Bone marrow aspirate smear · 40× objective, oil immersion: 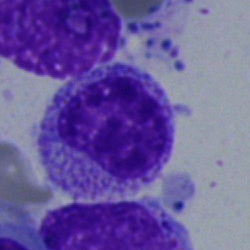 The classification is myelocyte.